Bone marrow smear; image size 250×250; 40× oil immersion.
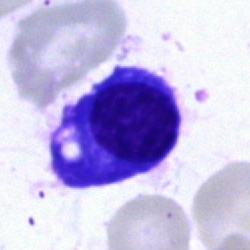
Q: What is the morphological classification of this cell?
A: A plasmacyte.